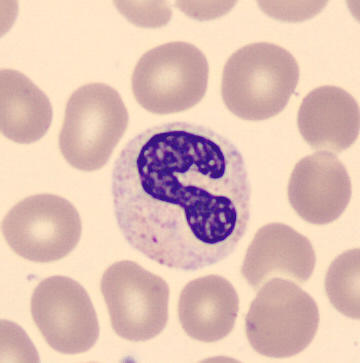Q: Identify the cell.
A: Neutrophil (band).
Image: Single-cell crop; May Grünwald-Giemsa stain; peripheral blood film.